Bone marrow aspirate smear — 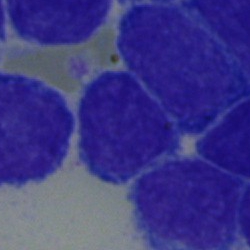 Q: What type of cell is this?
A: Lymphocyte.